CellaVision DM96; peripheral blood smear
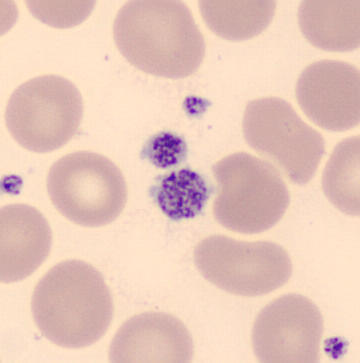
Identified as a platelet (thrombocyte).